Bone marrow aspirate smear:
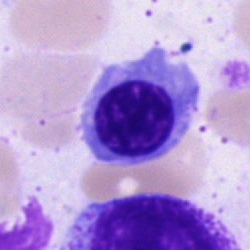This is an erythroblast.